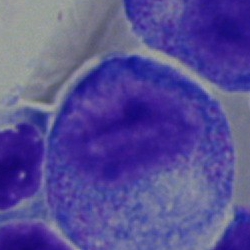 {"cell_type": "promyelocyte", "lineage": "myeloid"}